Bone marrow aspirate smear — 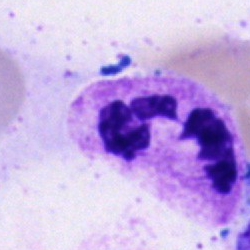
Impression — neutrophil (segmented).